Bone marrow aspirate smear. May-Grünwald-Giemsa/Pappenheim stain. 40× objective, oil immersion
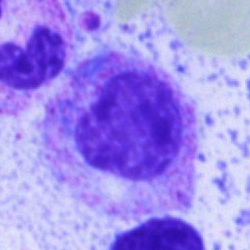
Morphological class = myelocyte.